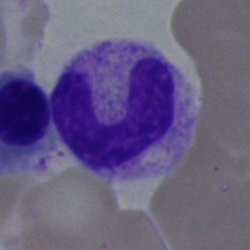 {"cell_type": "stab cell", "lineage": "myeloid"}